Bone marrow smear: 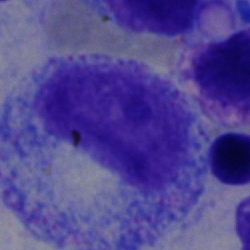

The classification is myelocyte.